250 by 250 pixels; bone marrow smear
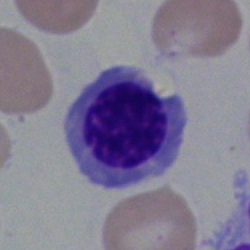

Q: Identify the cell.
A: Erythroblast.